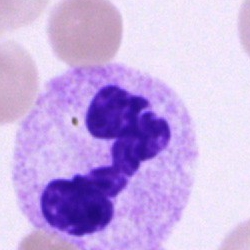

Q: What is shown here?
A: A segmented neutrophil.